Bone marrow smear; cropped around one cell.
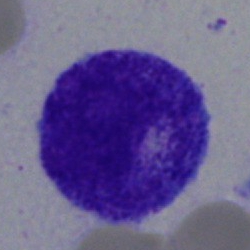
The cell shown is a promyelocyte.